Bone marrow aspirate smear.
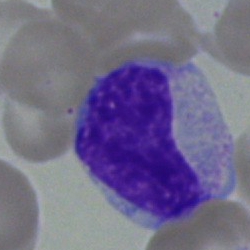
Cell type = metamyelocyte.